Field centered on one cell · brightfield, 40× oil-immersion objective · bone marrow aspirate smear.
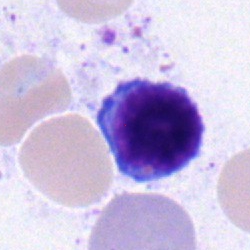
Q: What is the morphological classification of this cell?
A: A lymphocyte.